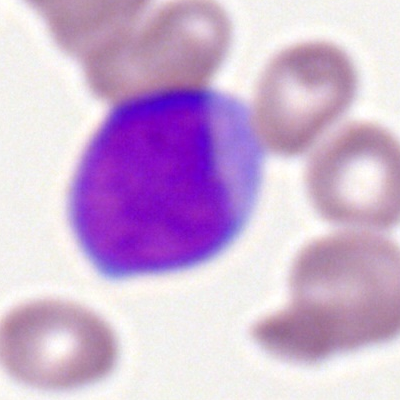
Single-cell crop from a peripheral blood smear: myeloid blast.